Bone marrow smear — 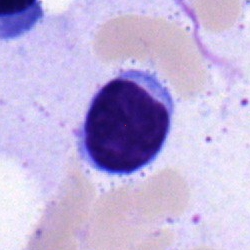Morphology consistent with a lymphocyte.